Peripheral blood smear:
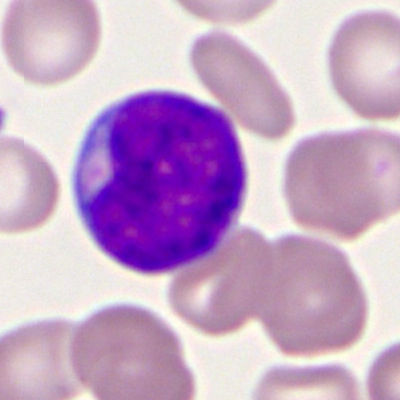Morphology consistent with a myeloid blast.